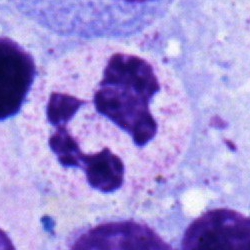

Polymorphonuclear neutrophil.